Image size 250×250; bone marrow aspirate smear:
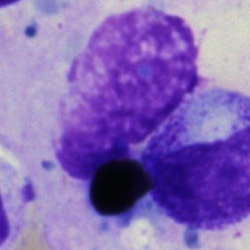
The cell shown is an artefact.